Bone marrow aspirate smear.
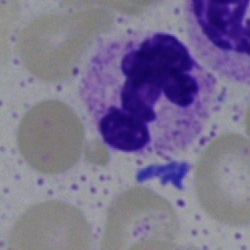

Morphology consistent with a neutrophil (segmented).